Bone marrow aspirate smear:
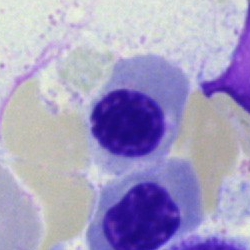

The cell is normoblast.